Cell of interest centered in the field. Bone marrow smear — 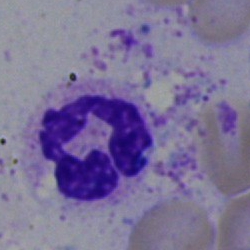Q: What type of cell is this?
A: This is a segmented neutrophil.